Bone marrow aspirate smear
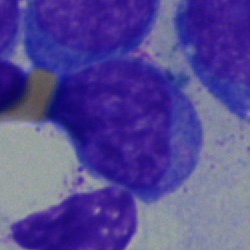
Cell at the center identified as a blast.